Image size 250×250 · bone marrow smear · MGG-stained: 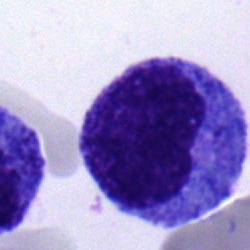
Promyelocyte.